Bone marrow aspirate smear — 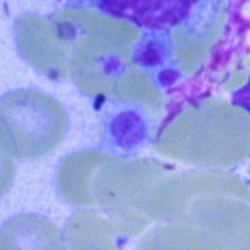
Specimen: bone marrow aspirate smear.
Classification: artifact.